Bone marrow smear — 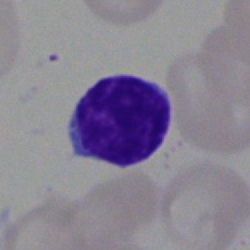
{"cell_type": "lymphocyte", "lineage": "lymphoid"}